Bone marrow aspirate smear — 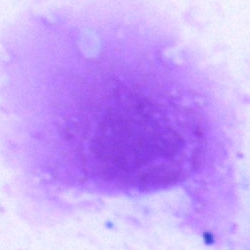Showing an artefact.